Bone marrow smear; 40× oil immersion; image size 250×250
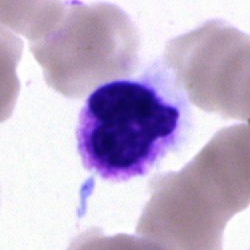

Q: Which cell type is shown here?
A: This is a polymorphonuclear neutrophil.